Bone marrow aspirate smear · Pappenheim-stained: 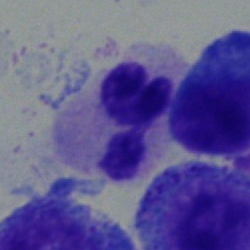

Neutrophil (segmented).